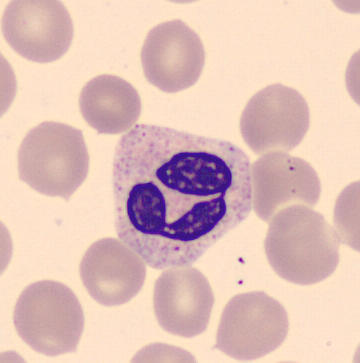Polymorphonuclear neutrophil.